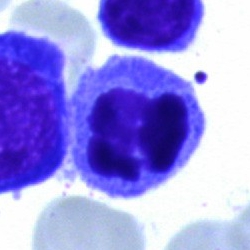Morphology consistent with an artefact.